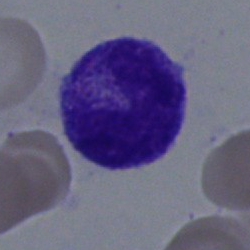
{"cell_type": "band-form neutrophil"}